Image size 400×400 · peripheral blood smear — 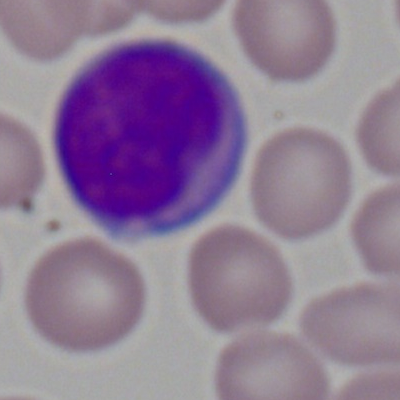Showing a myeloblast.